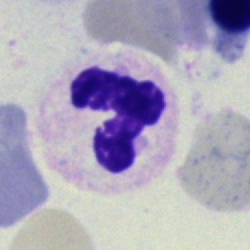Cell = segmented neutrophil.